Bone marrow smear:
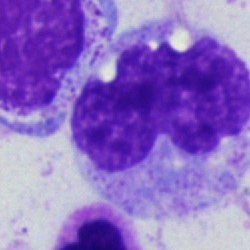
Showing a monocyte.